40× objective, oil immersion · bone marrow aspirate smear: 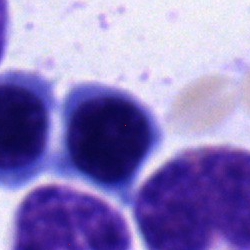
Classification — normoblast.